Image size 250×250; bone marrow aspirate smear:
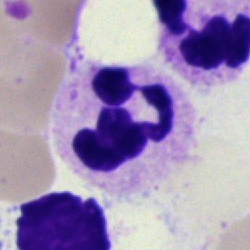
Classification — segmented neutrophil.